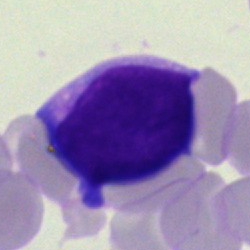 A blast.